Bone marrow aspirate smear. May-Grünwald-Giemsa/Pappenheim stain. Image size 250×250:
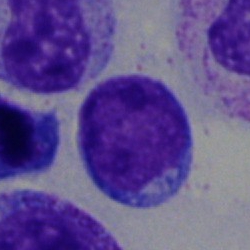
Q: What is shown here?
A: A lymphocyte.